Bone marrow aspirate smear
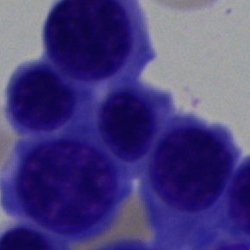Nucleated red blood cell.